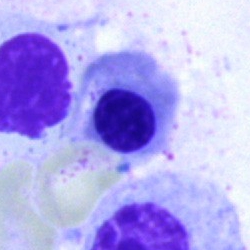

Q: What is the morphological classification of this cell?
A: It is a nucleated red blood cell.